Bone marrow aspirate smear.
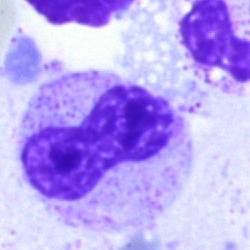

Specimen: bone marrow aspirate smear.
Morphological class: band-form neutrophil.